Single-cell crop; bone marrow aspirate smear.
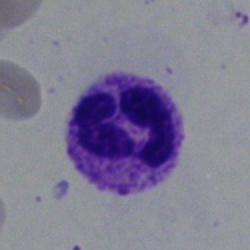

Q: Identify the cell.
A: This is a segmented neutrophil.